Bone marrow smear · brightfield, 40× oil-immersion objective.
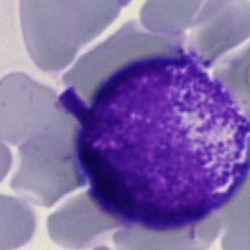The cell shown is a myelocyte.